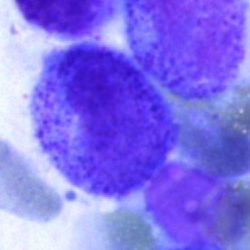

Cell = progranulocyte.